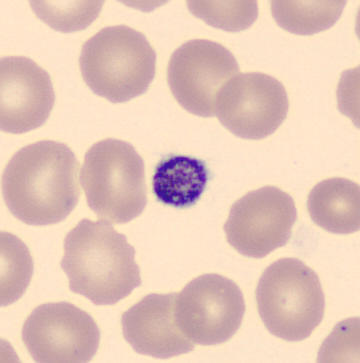
Identified as a platelet (thrombocyte).